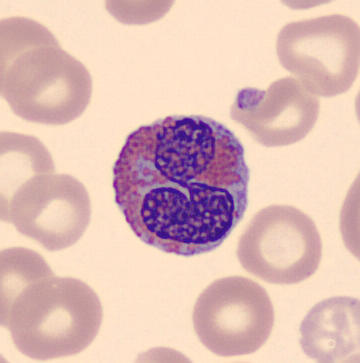
Acquisition: Peripheral blood smear. Impression — eosinophilic granulocyte.